Bone marrow smear · May-Grünwald-Giemsa stain:
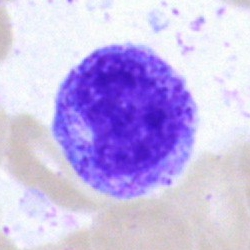

Showing a myelocyte.